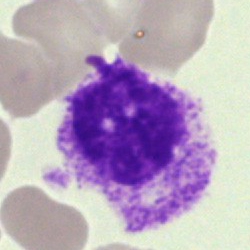
Cell — unidentifiable cell.